Bone marrow smear
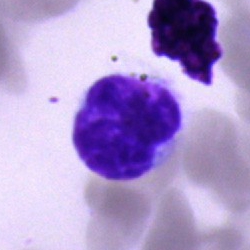

Q: What type of cell is this?
A: A lymphocyte.